Peripheral blood smear: 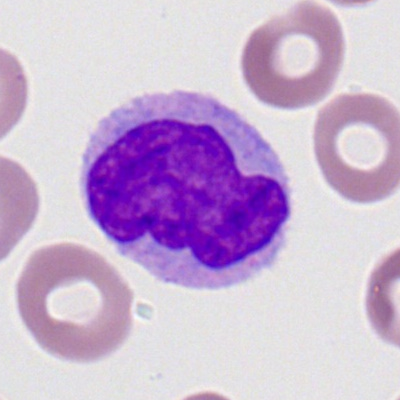
Impression — monocyte.